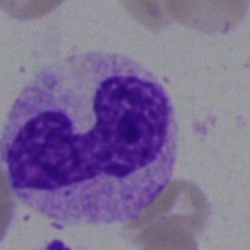

Morphology → stab cell.